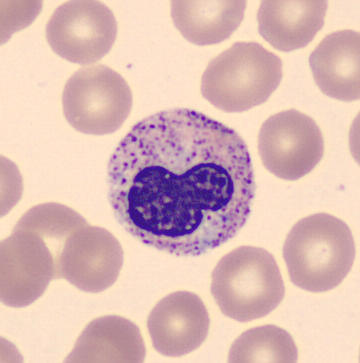

Cell type: metamyelocyte.

Peripheral blood smear.